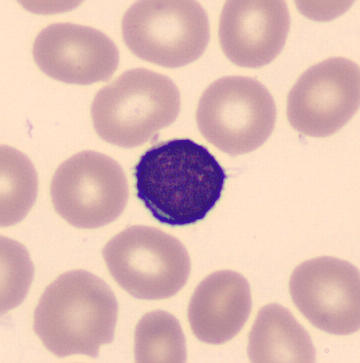

Peripheral blood film. Image size 360×363. May Grünwald-Giemsa stain.
Classification: lymphocyte.